Peripheral blood film; MGG-stained
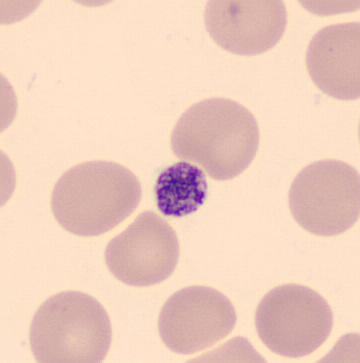Cell type: platelet.